Bone marrow smear:
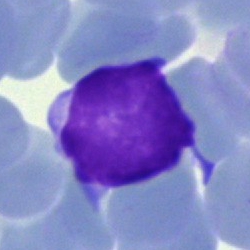Lymphocyte.